Bone marrow smear
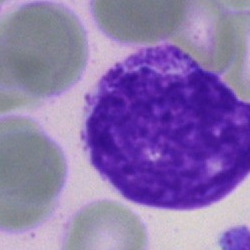 Q: Which cell type is shown here?
A: This is a myelocyte.